May-Grünwald-Giemsa stain. Cell of interest centered in the field. Bone marrow smear.
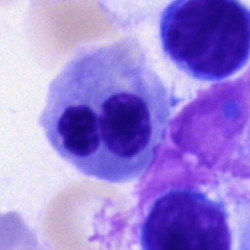Q: What cell is this?
A: A normoblast.